Cell of interest centered in the field; bone marrow smear
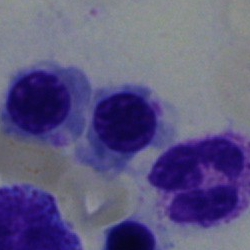
Q: What cell is this?
A: This is a normoblast.